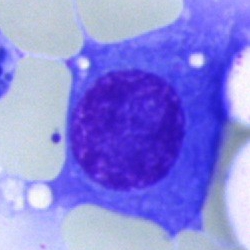 Specimen: bone marrow aspirate smear.
Cell type: plasmacyte.
Lineage: lymphoid.